Bone marrow aspirate smear:
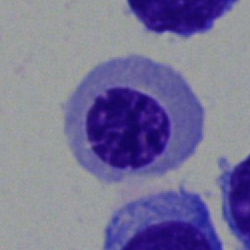
Morphology consistent with a normoblast.